Peripheral blood smear · cell of interest centered in the field · 400×400:
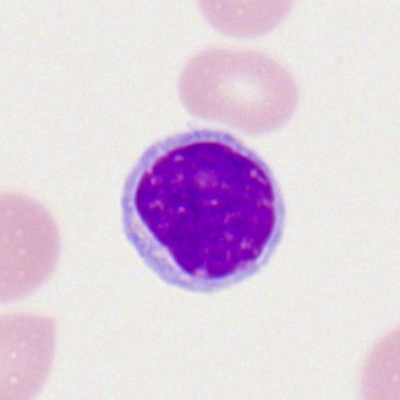The morphological class is typical lymphocyte.